Bone marrow smear — 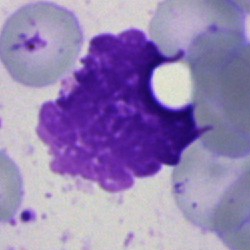
The cell shown is an artifact.